40× objective, oil immersion · 250 by 250 pixels · bone marrow smear — 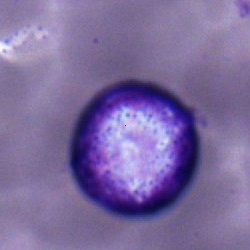
The cell shown is a lymphocyte.